Bone marrow aspirate smear · image size 250×250 — 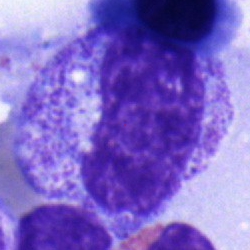
Morphological class: progranulocyte.